Peripheral blood smear — 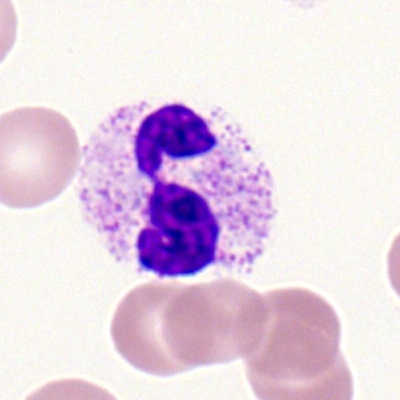Q: Which cell type is shown here?
A: A polymorphonuclear neutrophil.